Bone marrow aspirate smear; May-Grünwald-Giemsa/Pappenheim stain; brightfield, 40× oil-immersion objective.
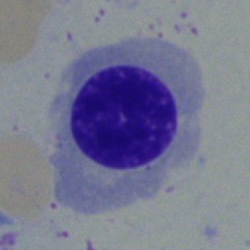
Classification = normoblast.